Field centered on one cell; bone marrow smear: 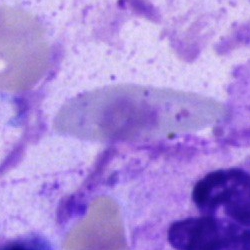Cell = artefact.